Image size 400×400; peripheral blood film; single-cell crop
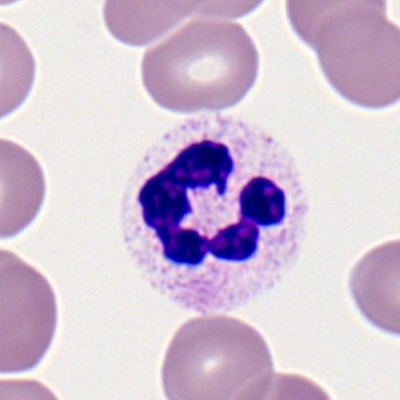
Specimen: peripheral blood film.
Cell type: polymorphonuclear neutrophil.
Lineage: myeloid.